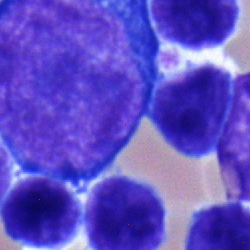A proerythroblast.